Bone marrow aspirate smear: 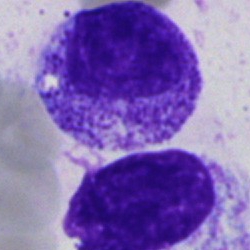
Cell = myelocyte.